40× objective, oil immersion. Bone marrow smear. 250×250: 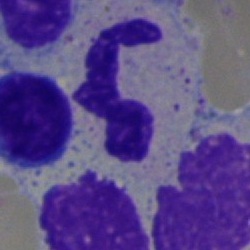 Specimen: bone marrow aspirate smear.
Cell type: neutrophil (segmented).